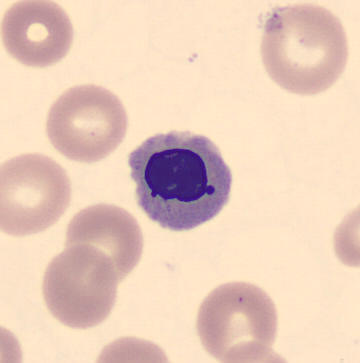 Q: What is shown here?
A: This is a nucleated red cell.